Field centered on one cell; bone marrow smear:
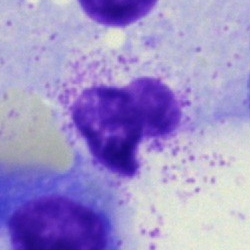 Q: What is the morphological classification of this cell?
A: It is a band-form neutrophil.